Bone marrow smear.
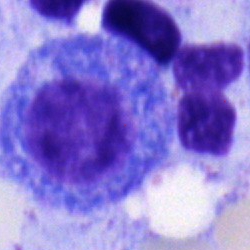
A promyelocyte.